Bone marrow smear
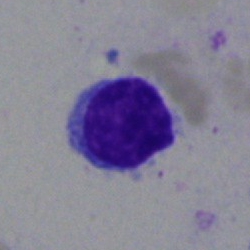

A lymphocyte.